Bone marrow aspirate smear — 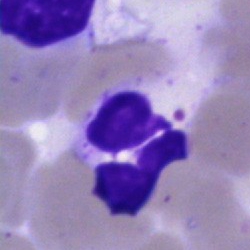 Impression — neutrophil (segmented).